Bone marrow smear: 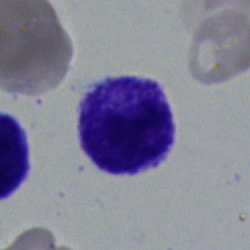The classification is metamyelocyte.